Bone marrow aspirate smear
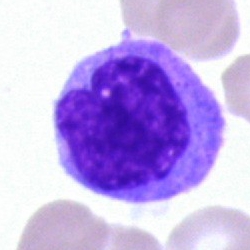 This is a monocyte.